Bone marrow smear
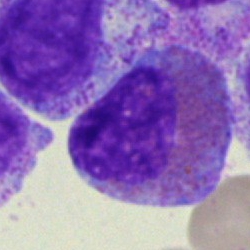

Morphological class: eosinophilic granulocyte.